Image size 250×250. Bone marrow smear. MGG-stained.
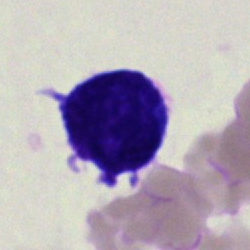
Cell at the center identified as an artifact.